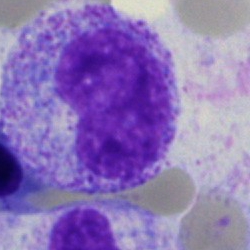Impression — metamyelocyte.